May-Grünwald-Giemsa stain; bone marrow smear; cell of interest centered in the field
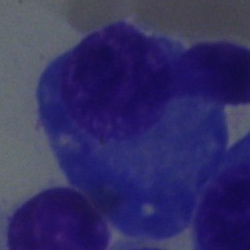
Classification — plasmacyte.